Bone marrow smear; cell of interest centered in the field
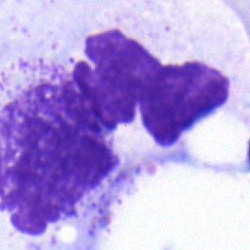Cell type: neutrophil (segmented).